MGG-stained. Brightfield microscopy, 40× oil immersion. Bone marrow smear — 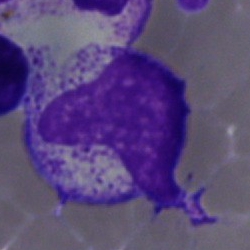
Cell type — metamyelocyte.